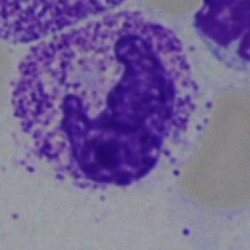Cell at the center identified as a neutrophil (segmented).